Peripheral blood smear — 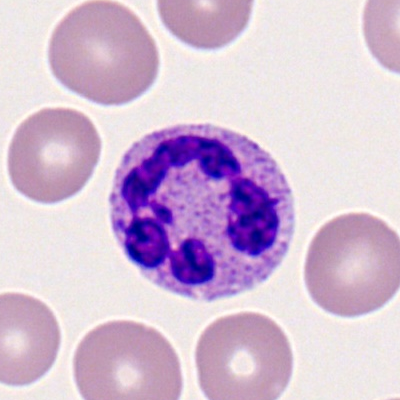A polymorphonuclear neutrophil.